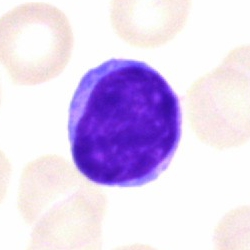 The morphological class is lymphocyte.